Single-cell crop; bone marrow smear; May-Grünwald-Giemsa stain: 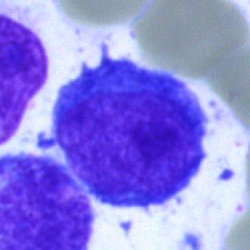Morphology consistent with a blast.